Peripheral blood smear
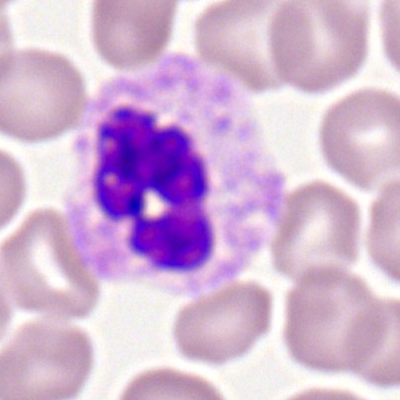 The cell type is polymorphonuclear neutrophil.